Cropped around one cell. Bone marrow smear
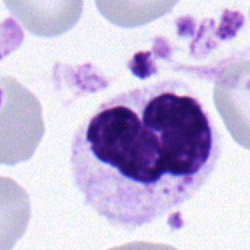
A segmented neutrophil.